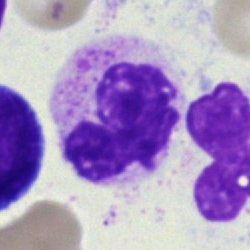

Q: Identify the cell.
A: This is a polymorphonuclear neutrophil.